250 by 250 pixels; bone marrow aspirate smear.
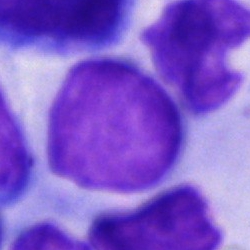 {"cell_type": "blast"}